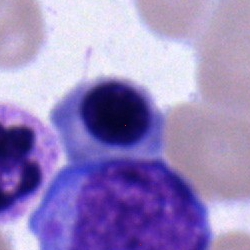 Specimen: bone marrow smear.
Classification: nucleated red blood cell.
Lineage: erythroid.